Peripheral blood smear.
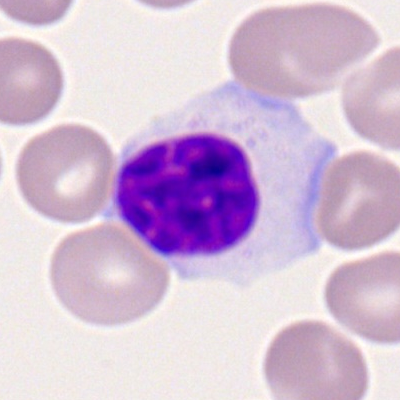 The cell shown is a lymphocyte.